Bone marrow smear; May-Grünwald-Giemsa/Pappenheim stain — 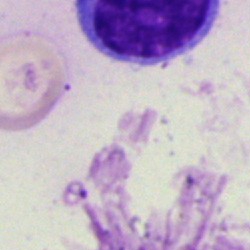

Classification = artefact.